40× oil immersion. 250×250. Bone marrow aspirate smear:
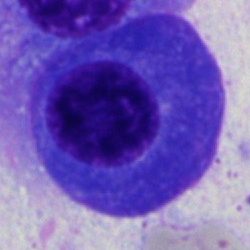
This is a plasma cell.